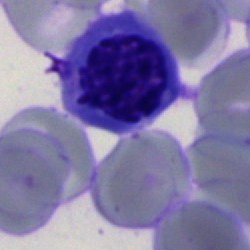 Morphology consistent with a normoblast.